Peripheral blood smear — 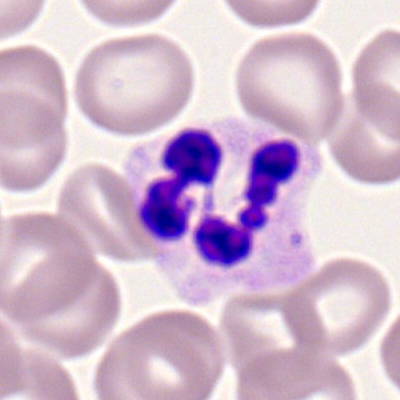 Polymorphonuclear neutrophil.